Bone marrow aspirate smear. Cropped around one cell. 250 by 250 pixels
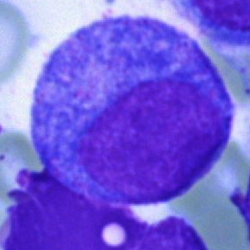Cell at the center identified as a progranulocyte.